Bone marrow smear.
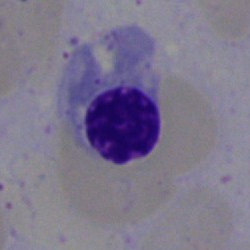 Nucleated red cell.